Bone marrow aspirate smear · image size 250×250 · May-Grünwald-Giemsa stain
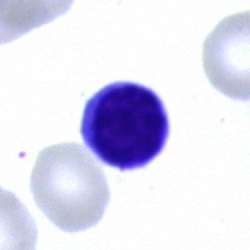Classification = lymphocyte.